250×250 px. Field centered on one cell. Bone marrow smear
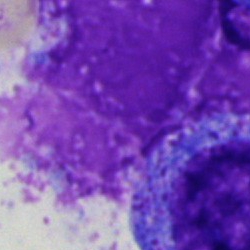
Cell at the center identified as an artefact.